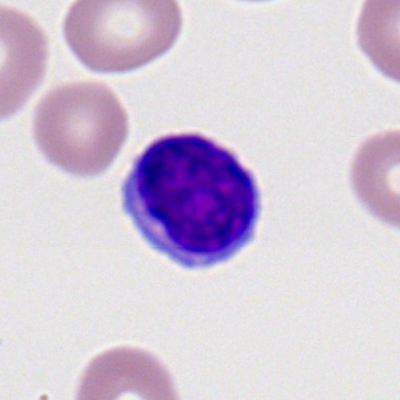

Morphology → lymphocyte.